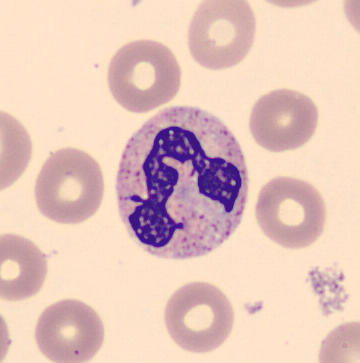 Neutrophil (segmented).

Preparation: Peripheral blood film.